Bone marrow smear.
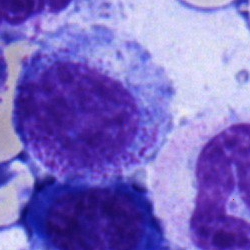 Specimen: bone marrow smear.
Morphological class: myelocyte.
Lineage: myeloid.